May-Grünwald-Giemsa stain · bone marrow aspirate smear: 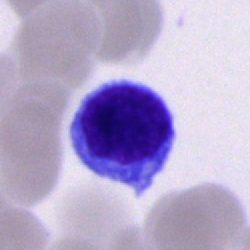

This is a lymphocyte.